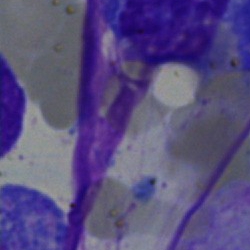The cell shown is an artefact.